Field centered on one cell · bone marrow aspirate smear · 40× oil immersion
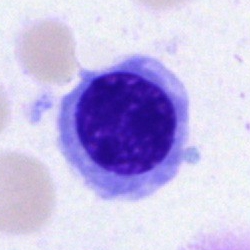 Showing an erythroblast.